Peripheral blood film: 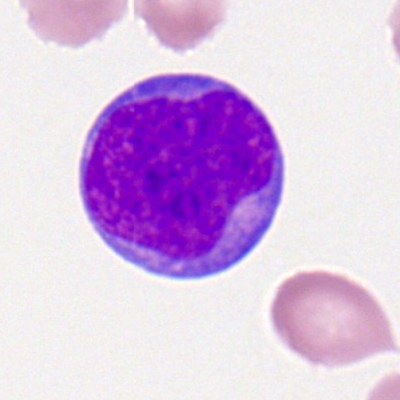
Myeloid blast.